Bone marrow aspirate smear:
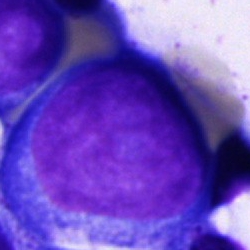
The cell shown is a blast.